Cropped around one cell · bone marrow aspirate smear: 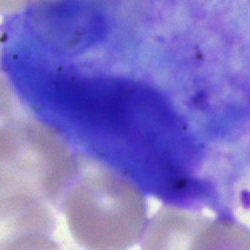

Q: What is shown here?
A: Artefact.